Bone marrow aspirate smear:
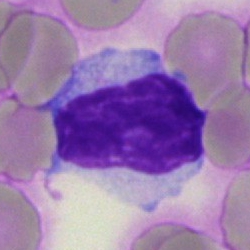
This is a lymphocyte.